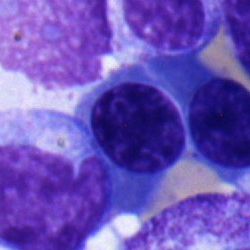
Impression → nucleated red blood cell.